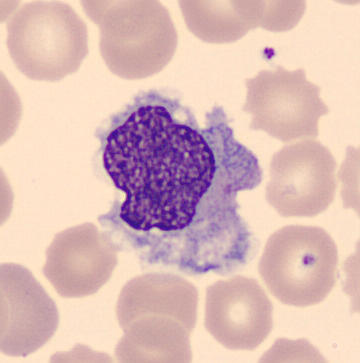

A monocyte.